Bone marrow smear · MGG-stained
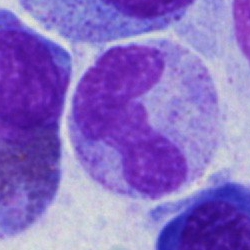 The cell type is neutrophil (band).